Bone marrow smear; 40× objective, oil immersion — 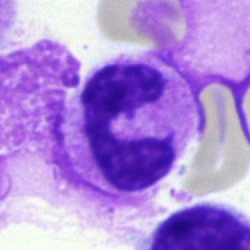 Specimen: bone marrow smear.
Morphological class: polymorphonuclear neutrophil.